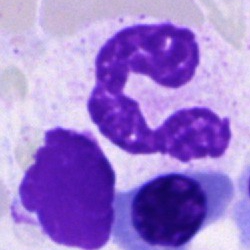

Cell at the center identified as a polymorphonuclear neutrophil.